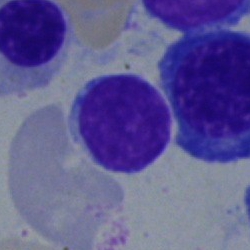
Morphology → lymphocyte.